May-Grünwald-Giemsa stain. Cropped around one cell. Bone marrow smear
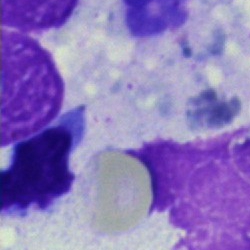Artefact.